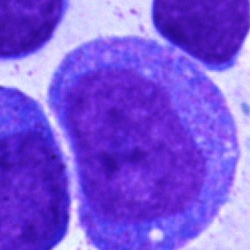 A progranulocyte on a bone marrow smear.